250×250 px. Bone marrow aspirate smear. May-Grünwald-Giemsa stain:
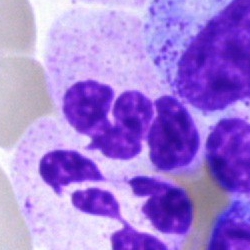
Polymorphonuclear neutrophil.